May-Grünwald-Giemsa stain; bone marrow smear.
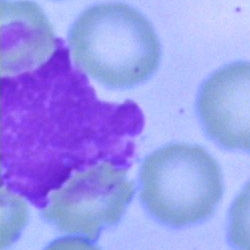

Specimen: bone marrow aspirate smear.
Cell type: artifact.